Field centered on one cell. Bone marrow aspirate smear:
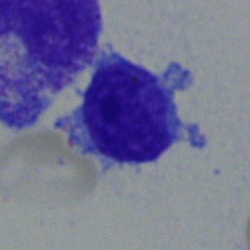Cell: lymphocyte.